Peripheral blood smear · cropped around one cell.
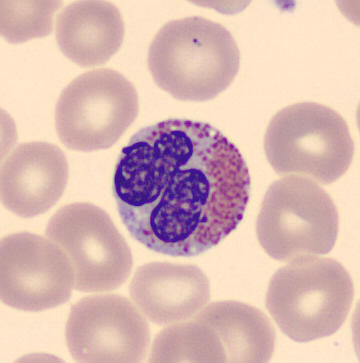 Morphology → eosinophil.